Single-cell crop; 250×250; bone marrow smear — 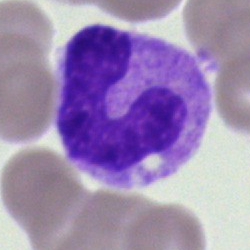 Morphology — stab cell.